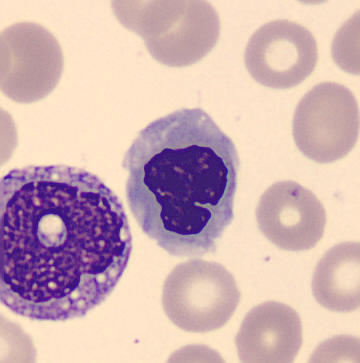

Preparation: May Grünwald-Giemsa stain. 360×363 px.

Specimen: peripheral blood smear.
Cell: erythroblast.
Lineage: erythroid.